Bone marrow smear. Field centered on one cell. Pappenheim-stained
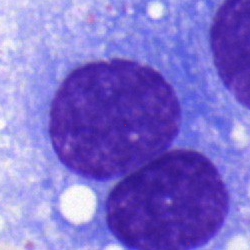
Classification — plasma cell.